May-Grünwald-Giemsa stain. Bone marrow smear — 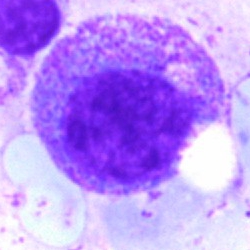
A myelocyte.